Bone marrow aspirate smear
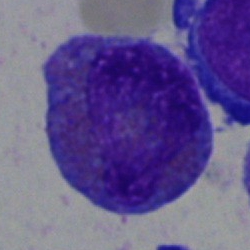The cell shown is an eosinophilic granulocyte.